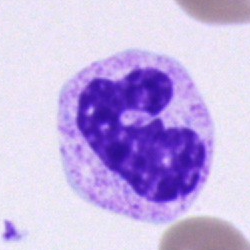
The classification is neutrophil (segmented).